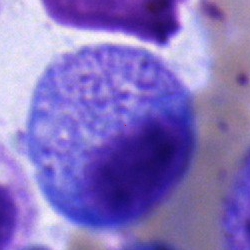Impression → promyelocyte.